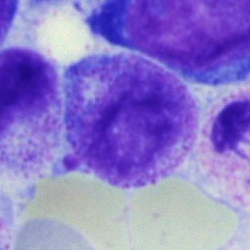 Bone marrow aspirate smear, cell at the center — myelocyte.